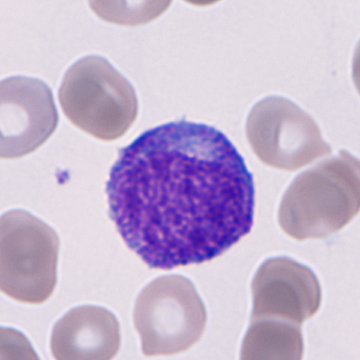

Cell type — granulocyte precursor.
Image: Peripheral blood smear.